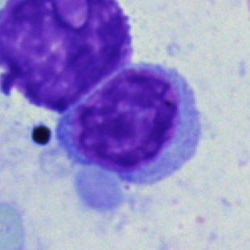
The classification is lymphocyte.